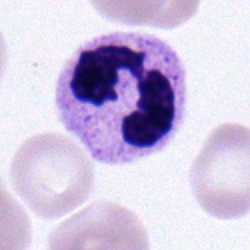

Showing a neutrophil (segmented).